Cropped around one cell; Romanowsky stain; peripheral blood film: 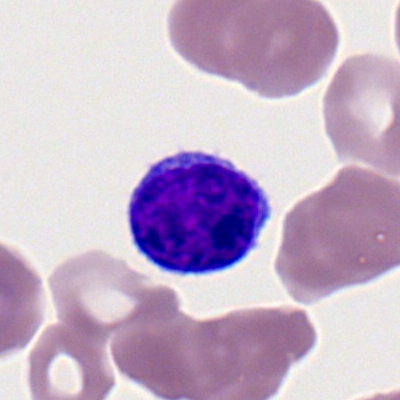
Specimen: peripheral blood film.
Cell: typical lymphocyte.